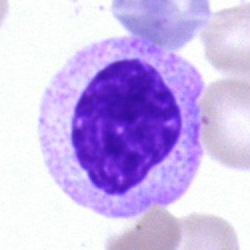

Cell type — myelocyte.